Bone marrow aspirate smear
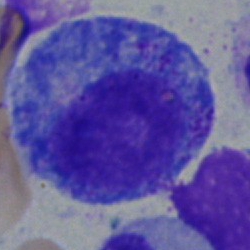
The cell type is progranulocyte.